Peripheral blood smear — 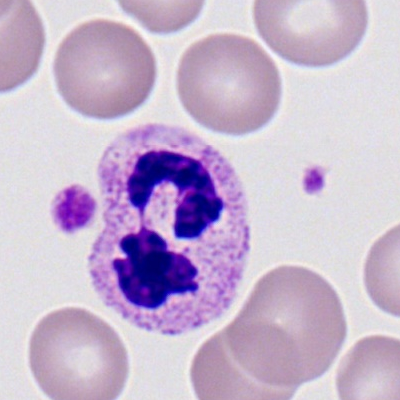
Q: Which cell type is shown here?
A: Polymorphonuclear neutrophil.